Single-cell crop · May-Grünwald-Giemsa/Pappenheim stain · bone marrow aspirate smear: 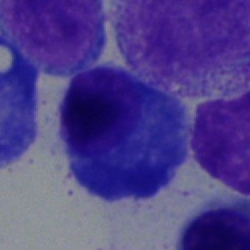

Classification — plasmacyte.